Bone marrow aspirate smear. 250×250 px. Brightfield microscopy, 40× oil immersion:
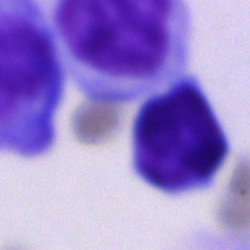 Q: What is shown here?
A: Unidentifiable cell.